MGG-stained; bone marrow aspirate smear
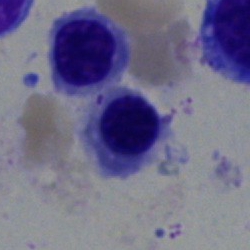Q: What is the morphological classification of this cell?
A: This is a nucleated red cell.